Bone marrow smear
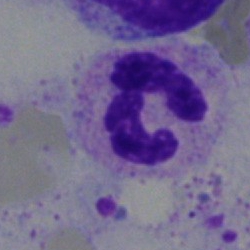

Specimen: bone marrow smear.
Cell: segmented neutrophil.
Lineage: myeloid.